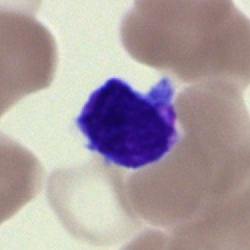

This is a lymphocyte.